Bone marrow smear; field centered on one cell:
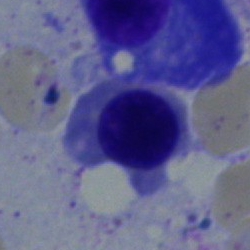 Cell type: nucleated red blood cell.